Peripheral blood smear.
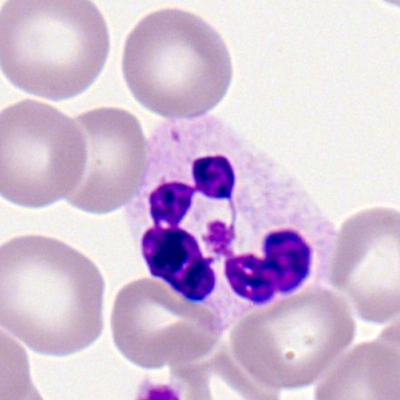Cell — polymorphonuclear neutrophil.